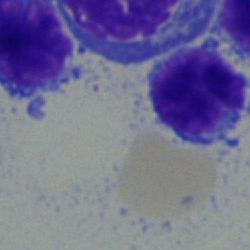 Showing a lymphocyte.